Bone marrow aspirate smear; cropped around one cell
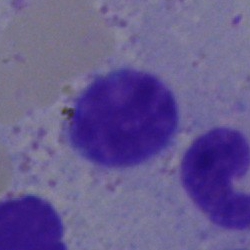 Impression — lymphocyte.